Bone marrow smear:
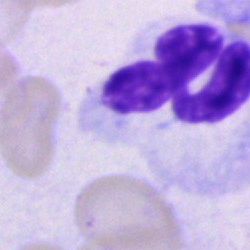

The cell is segmented neutrophil.